Bone marrow smear: 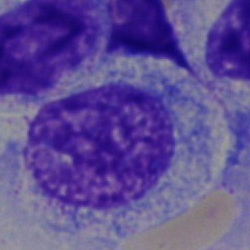

Q: What is shown here?
A: A myelocyte.